Bone marrow smear:
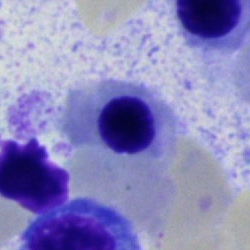

Morphology — erythroblast.